40× objective, oil immersion; bone marrow aspirate smear: 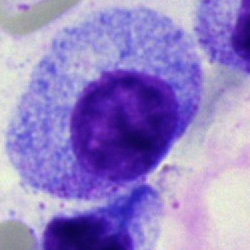

Cell type: progranulocyte.